Bone marrow smear — 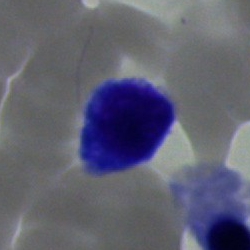 Morphology consistent with a lymphocyte.